250×250 px · bone marrow aspirate smear:
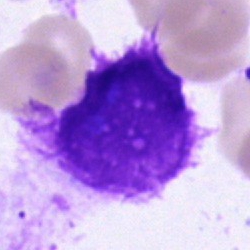

Impression — artefact.